Peripheral blood smear; field centered on one cell
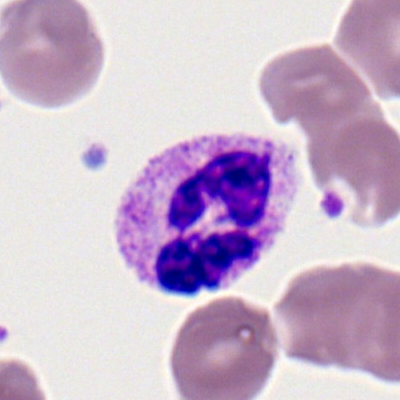Polymorphonuclear neutrophil.